Bone marrow smear:
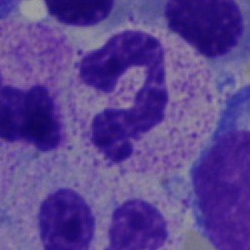

Cell at the center identified as a segmented neutrophil.